Bone marrow aspirate smear; Pappenheim-stained; single-cell crop.
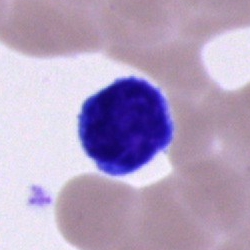

Lymphocyte.